Brightfield microscopy, 40× oil immersion. Bone marrow smear
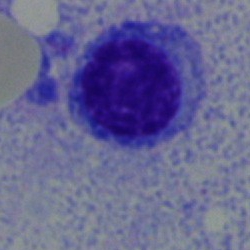 Specimen: bone marrow aspirate smear.
Cell type: plasmacyte.
Lineage: lymphoid.